Bone marrow aspirate smear: 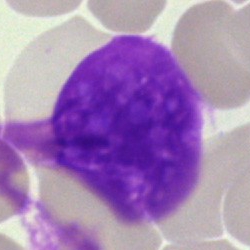{"cell_type": "artefact"}